Bone marrow smear:
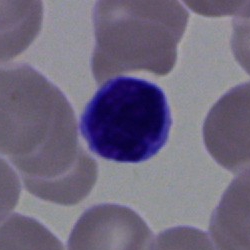 Q: What is shown here?
A: A lymphocyte.